Bone marrow aspirate smear; MGG-stained
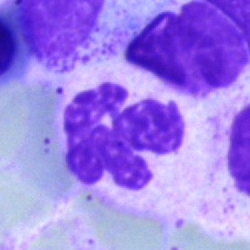 Segmented neutrophil.